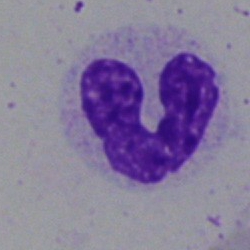 Cell type: band-form neutrophil.